Bone marrow aspirate smear
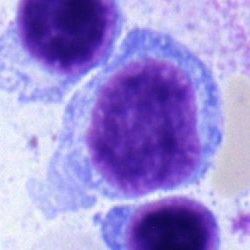
Specimen: bone marrow aspirate smear.
Morphological class: lymphocyte.